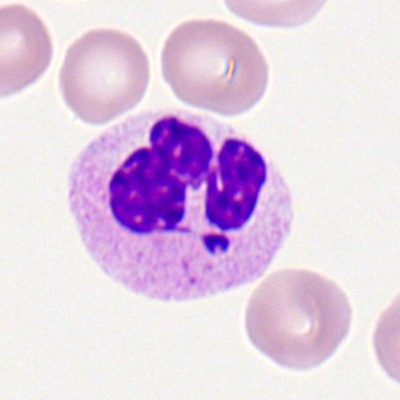
The morphological class is neutrophil (segmented).